Bone marrow smear — 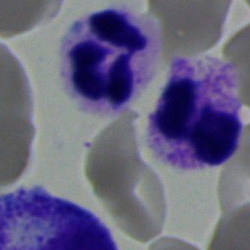
The cell shown is a polymorphonuclear neutrophil.